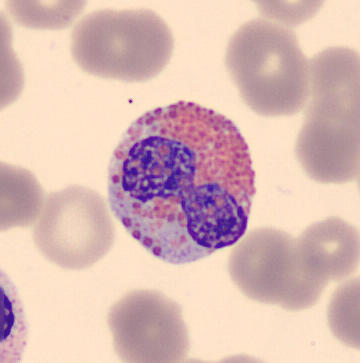
Cell at the center identified as an eosinophilic granulocyte. Image: Cell of interest centered in the field; peripheral blood film.